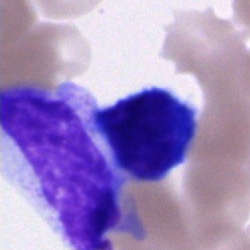Bone marrow aspirate smear, cell at the center — unidentifiable cell.